Bone marrow aspirate smear:
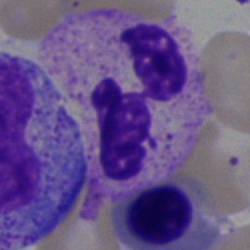Morphology → polymorphonuclear neutrophil.